Bone marrow aspirate smear:
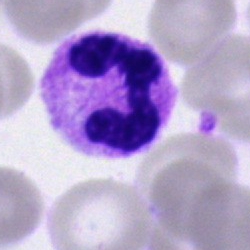

Cell: segmented neutrophil.